Bone marrow smear · 40× oil immersion:
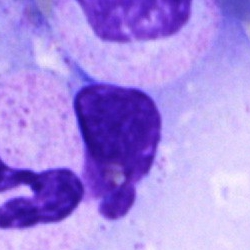

Specimen: bone marrow aspirate smear.
Cell: artefact.